Bone marrow smear · MGG-stained.
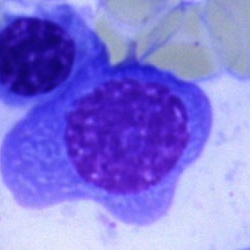
Plasmacyte.